Bone marrow smear:
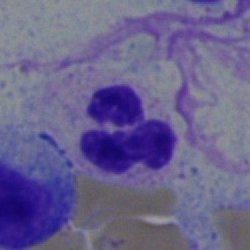
Specimen: bone marrow smear.
Morphological class: segmented neutrophil.
Lineage: myeloid.